Bone marrow aspirate smear:
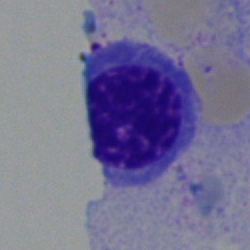Cell type: erythroblast.